Bone marrow aspirate smear
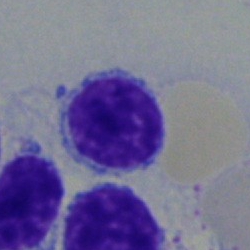
Morphology consistent with a lymphocyte.